Bone marrow smear.
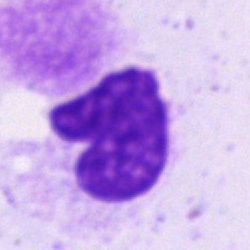
Q: What is shown here?
A: It is an artifact.